Bone marrow aspirate smear
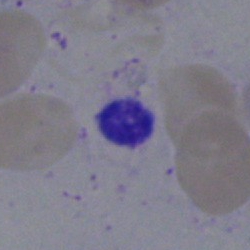

Q: What is shown here?
A: It is an artefact.